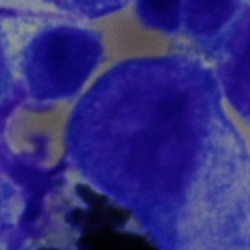

A promyelocyte on a bone marrow smear.